Bone marrow smear — 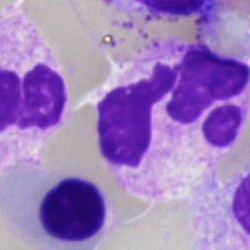

This is a segmented neutrophil.